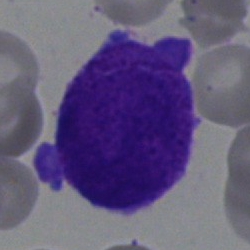
Classification: blast.